Cell of interest centered in the field; bone marrow smear: 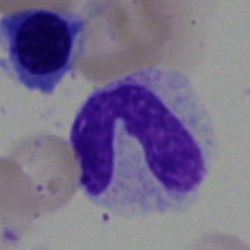 The cell shown is a band neutrophil.